Bone marrow smear.
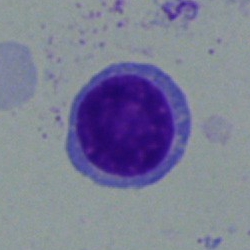Q: Identify the cell.
A: This is a lymphocyte.